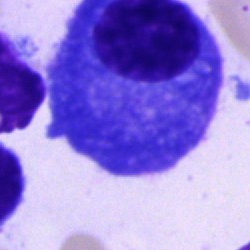Plasma cell.